Bone marrow smear. Field centered on one cell.
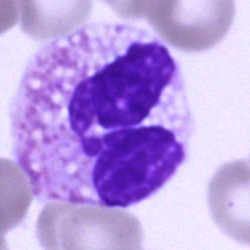The cell shown is a segmented neutrophil.